Bone marrow smear: 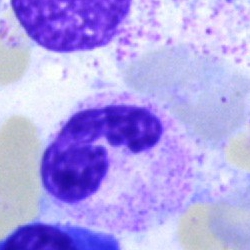{"cell_type": "neutrophil (segmented)"}